Bone marrow aspirate smear; Pappenheim-stained:
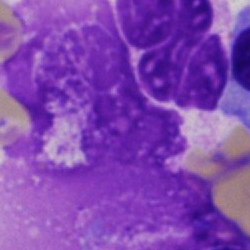
Q: What is shown here?
A: This is an artifact.